Peripheral blood film; 100× oil immersion, 14.14 px/µm
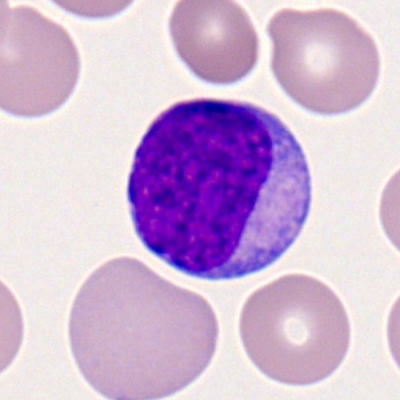
Classification: myeloid blast.